Bone marrow smear · cell of interest centered in the field · Pappenheim-stained
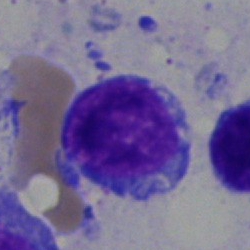 Showing a lymphocyte.